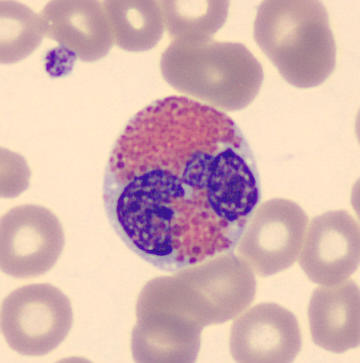 Q: What cell is this?
A: This is an eosinophil.